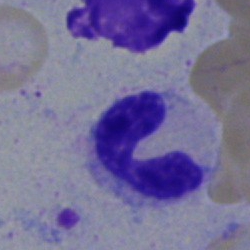Classification: neutrophil (band).